Bone marrow aspirate smear · brightfield, 40× oil-immersion objective
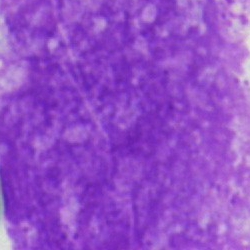 Showing an artefact.